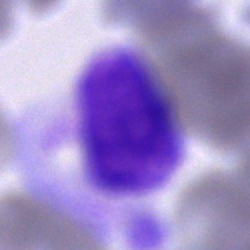 Q: Identify the cell.
A: An unidentifiable cell.